Bone marrow smear
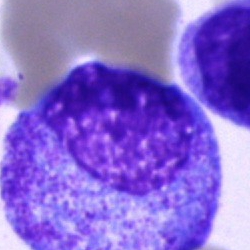
Specimen: bone marrow aspirate smear.
Morphological class: promyelocyte.
Lineage: myeloid.